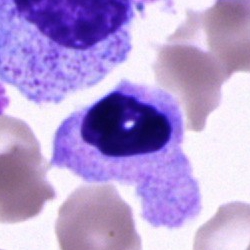
Morphology → artefact.